Peripheral blood smear:
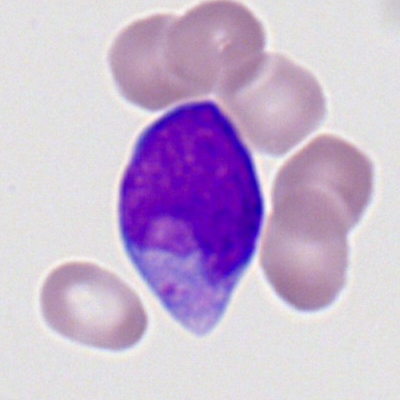

The cell type is myeloid blast.